May-Grünwald-Giemsa/Pappenheim stain. Bone marrow aspirate smear: 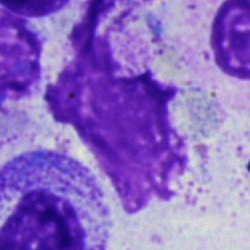

Artifact.